Bone marrow smear.
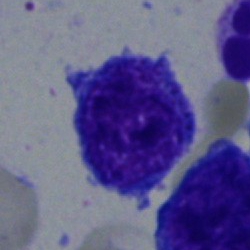

The cell is blast.